Peripheral blood film.
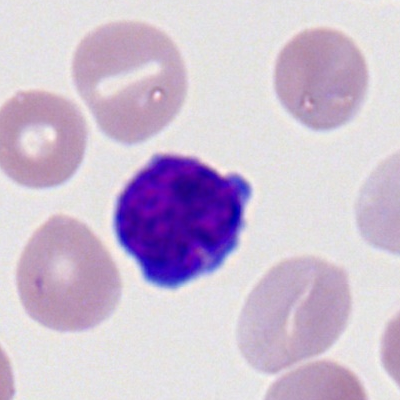 {"cell_type": "lymphocyte", "lineage": "lymphoid"}